Brightfield microscopy, 40× oil immersion · bone marrow smear — 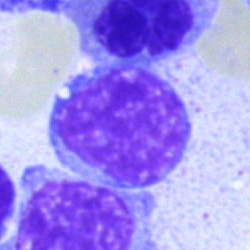
This is a lymphocyte.